Bone marrow smear.
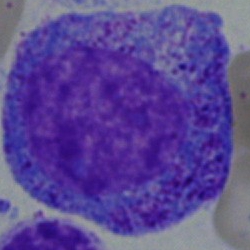
Cell type: progranulocyte.